Bone marrow smear. MGG-stained.
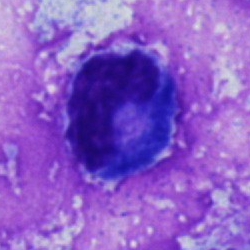Morphological class: artefact.